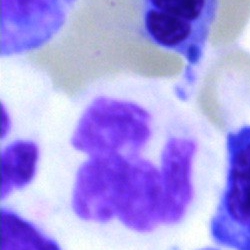Neutrophil (segmented).